100× oil immersion; peripheral blood film:
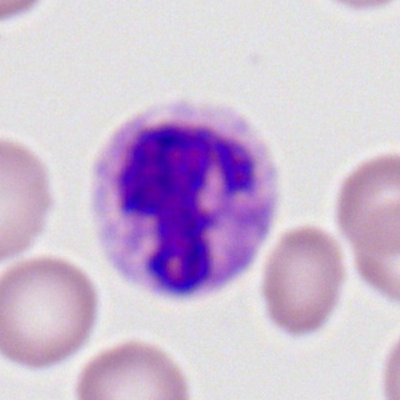{"cell_type": "polymorphonuclear neutrophil"}